250×250 px · bone marrow smear · May-Grünwald-Giemsa/Pappenheim stain.
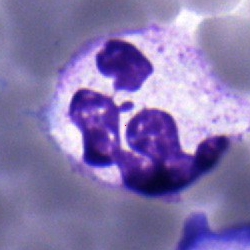 Polymorphonuclear neutrophil.